Bone marrow smear:
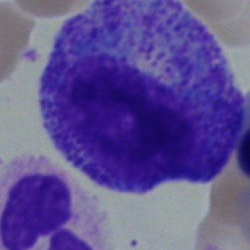

The classification is progranulocyte.